Bone marrow aspirate smear; Pappenheim-stained: 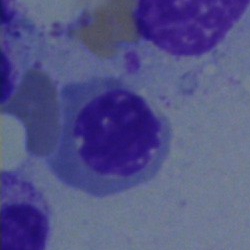Classification: nucleated red blood cell.